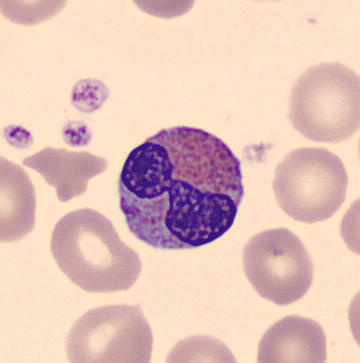Specimen: peripheral blood smear.
Cell: eosinophil.
Lineage: myeloid.